Brightfield microscopy, 40× oil immersion; May-Grünwald-Giemsa/Pappenheim stain; bone marrow smear: 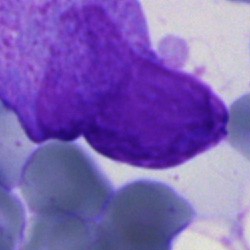
Q: What is the morphological classification of this cell?
A: This is a blast.